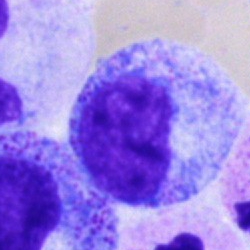
Q: What is shown here?
A: This is a promyelocyte.